Bone marrow smear
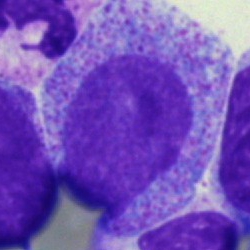 Classification: promyelocyte.